Bone marrow aspirate smear. Field centered on one cell:
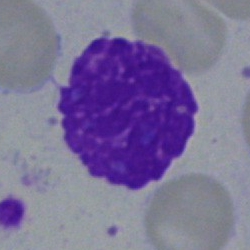

Specimen: bone marrow aspirate smear.
Cell: artefact.